Bone marrow aspirate smear: 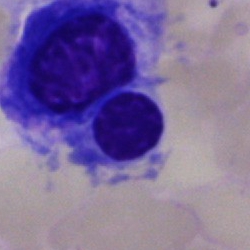
Showing a nucleated red blood cell.